Bone marrow smear · 250×250: 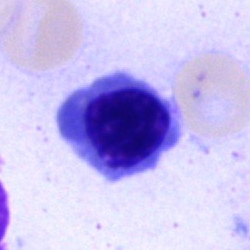Cell — normoblast.